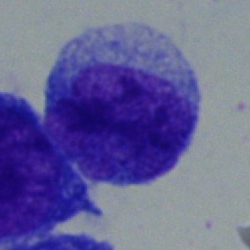
This is a blast.